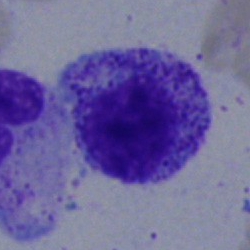Bone marrow smear showing a myelocyte.